Bone marrow aspirate smear:
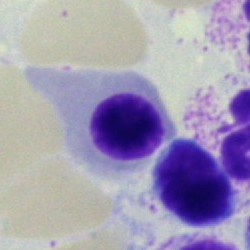Showing a nucleated red cell.